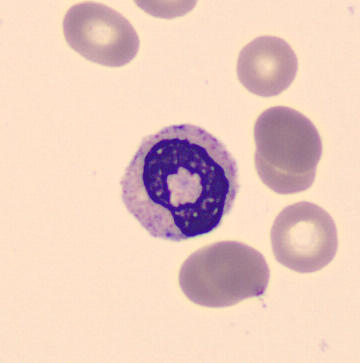Acquisition: Cropped around one cell. Peripheral blood smear. Q: What cell is this?
A: Stab cell.